250 by 250 pixels. May-Grünwald-Giemsa/Pappenheim stain. Bone marrow smear — 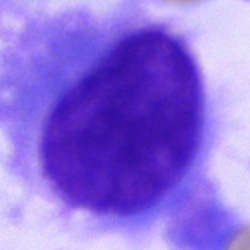 Impression — unidentifiable cell.